Bone marrow smear
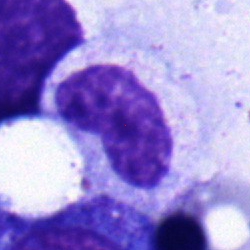
This is a metamyelocyte.